Bone marrow smear. May-Grünwald-Giemsa/Pappenheim stain. 250×250 px
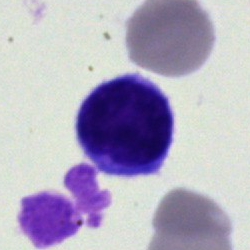
The cell shown is a lymphocyte.